Bone marrow smear — 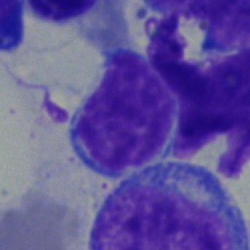 Q: What type of cell is this?
A: A lymphocyte.